Bone marrow aspirate smear — 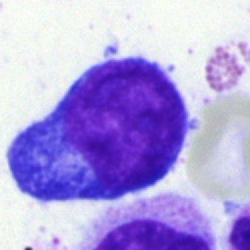
Pronormoblast.